Bone marrow aspirate smear: 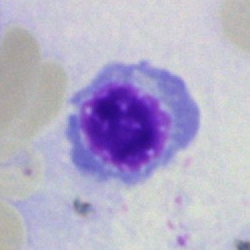
This is a nucleated red cell.